Pappenheim-stained; bone marrow aspirate smear
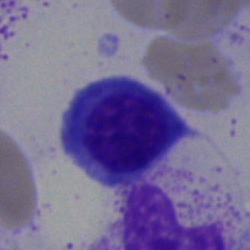

Classification: erythroblast.